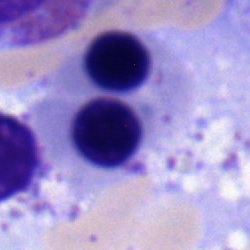Single-cell crop from a bone marrow smear: band neutrophil.